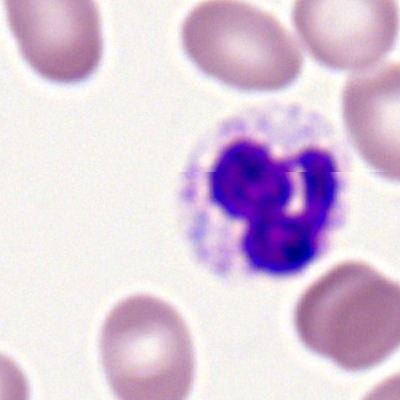
Segmented neutrophil.